Bone marrow smear; image size 250×250; MGG-stained:
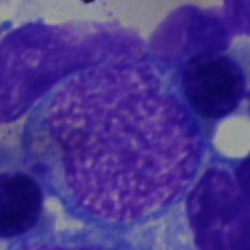 Q: Identify the cell.
A: Pronormoblast.